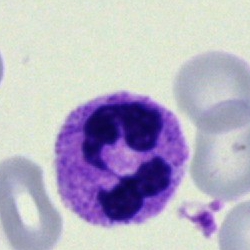 Showing a polymorphonuclear neutrophil.